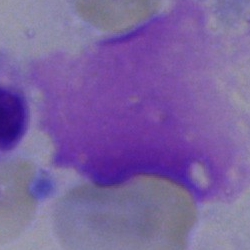 Specimen: bone marrow smear.
Cell: artefact.